Bone marrow smear: 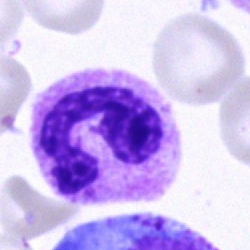Classification: polymorphonuclear neutrophil.